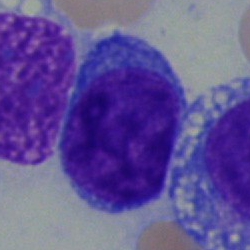
A blast on a bone marrow smear.